Bone marrow aspirate smear.
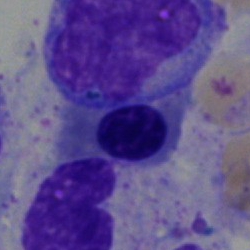Nucleated red cell.